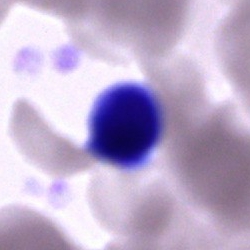 The morphological class is unidentifiable cell.